40× objective, oil immersion; bone marrow aspirate smear; May-Grünwald-Giemsa/Pappenheim stain.
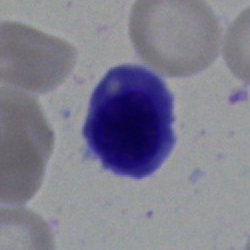

Impression → lymphocyte.